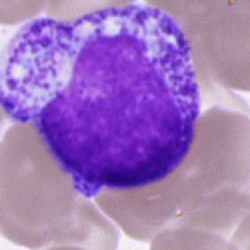

{"cell_type": "myelocyte", "lineage": "myeloid"}